Bone marrow aspirate smear
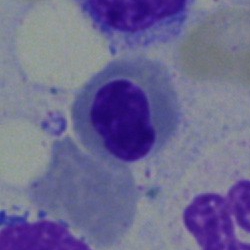
Classification — nucleated red cell.